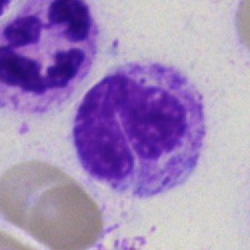{"cell_type": "segmented neutrophil"}